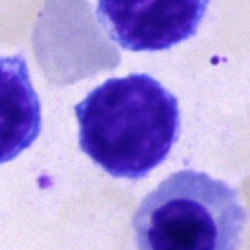 Q: What is shown here?
A: A lymphocyte.